Bone marrow smear — 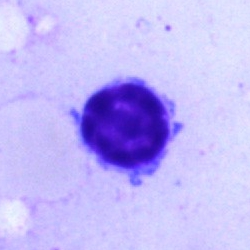
Q: What is the morphological classification of this cell?
A: This is a lymphocyte.